Bone marrow smear — 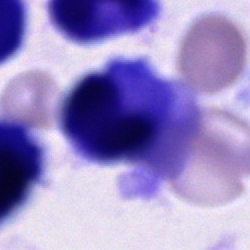Specimen: bone marrow aspirate smear.
Cell type: unidentifiable cell.